Bone marrow aspirate smear. 40× oil immersion:
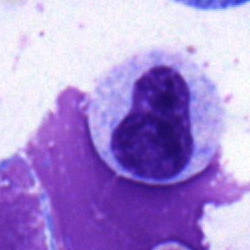 Q: What type of cell is this?
A: A metamyelocyte.